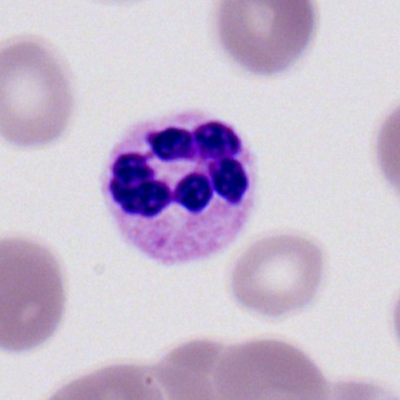

{"cell_type": "neutrophil (segmented)", "lineage": "myeloid"}